Bone marrow aspirate smear.
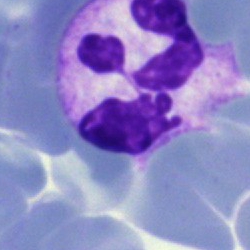Q: What is the morphological classification of this cell?
A: Neutrophil (segmented).